Bone marrow aspirate smear. Cropped around one cell. Brightfield, 40× oil-immersion objective — 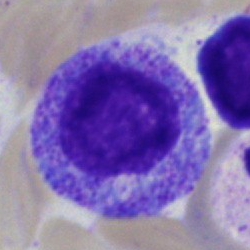Classification — myelocyte.